Bone marrow aspirate smear. MGG-stained — 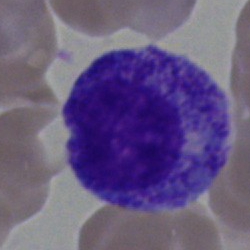
Specimen: bone marrow aspirate smear.
Cell type: promyelocyte.
Lineage: myeloid.